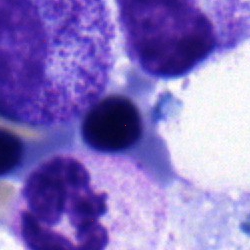

A nucleated red cell.